Bone marrow aspirate smear. 40× objective, oil immersion.
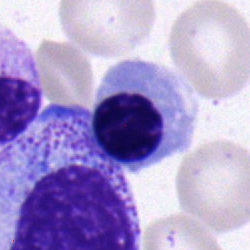 Q: What is shown here?
A: It is a normoblast.